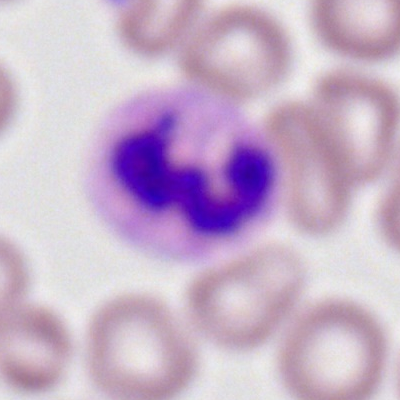
The morphological class is segmented neutrophil.